Bone marrow smear
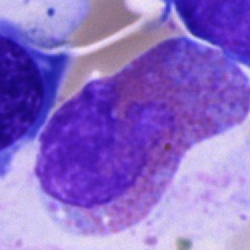Morphological class — eosinophil.